Bone marrow smear.
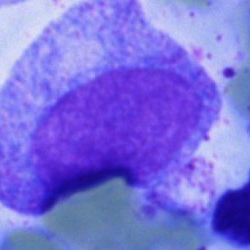 Specimen: bone marrow smear.
Morphological class: promyelocyte.
Lineage: myeloid.